250×250 px; bone marrow smear — 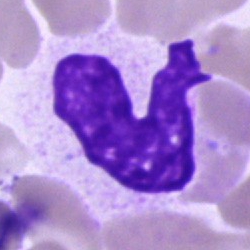
Cell type — artifact.